Bone marrow smear: 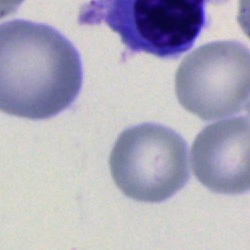

An unidentifiable cell.